Bone marrow aspirate smear; field centered on one cell; brightfield, 40× oil-immersion objective:
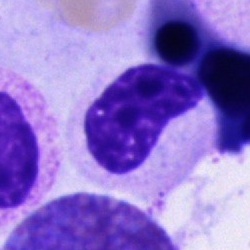
Q: What type of cell is this?
A: It is a metamyelocyte.